Bone marrow smear
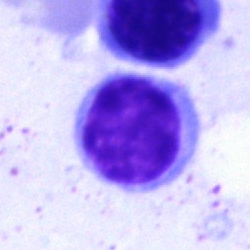 Specimen: bone marrow aspirate smear.
Morphological class: lymphocyte.